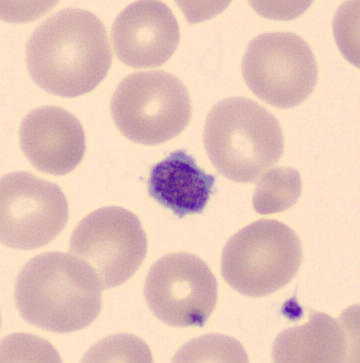 Preparation: Automated cell imaging (CellaVision DM96) · peripheral blood film.
Cell type: thrombocyte.